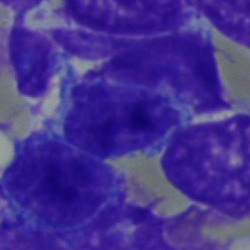Morphological class = lymphocyte.